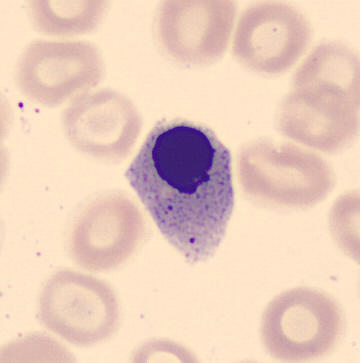
Morphological class: nucleated red blood cell.